400×400 px; peripheral blood film; 100× objective, oil immersion: 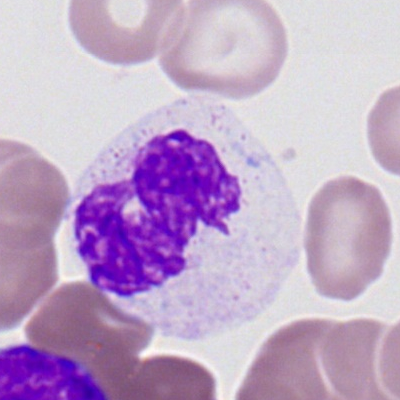Q: Identify the cell.
A: Polymorphonuclear neutrophil.